Bone marrow aspirate smear — 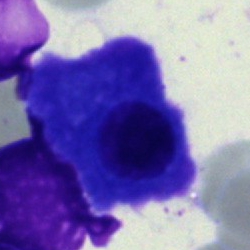Q: What cell is this?
A: It is a plasmacyte.